Bone marrow smear.
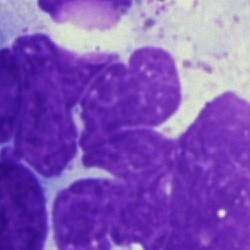Cell at the center identified as an artefact.